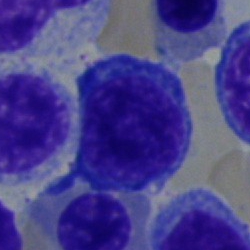

Showing a normoblast.